Bone marrow aspirate smear:
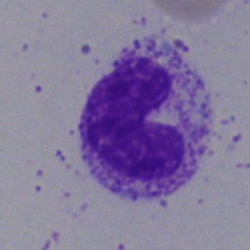

Q: Identify the cell.
A: It is a neutrophil (band).